Bone marrow smear:
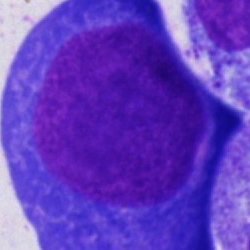Q: What is shown here?
A: It is a pronormoblast.